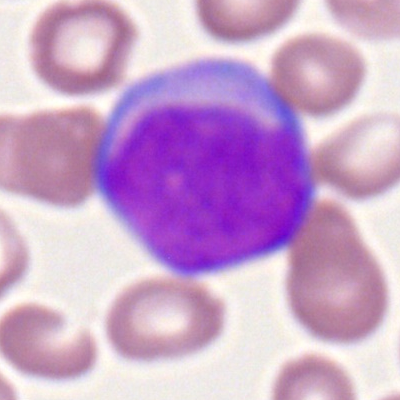 Q: What cell is this?
A: A myeloblast.